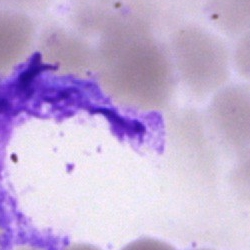
Classification: artifact.